Bone marrow smear; 40× objective, oil immersion; 250×250
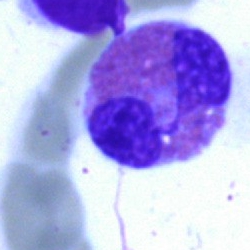
Cell: eosinophilic granulocyte.